May-Grünwald-Giemsa/Pappenheim stain · 40× objective, oil immersion · bone marrow aspirate smear.
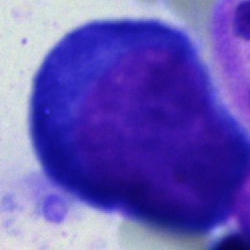
Morphological class: pronormoblast.